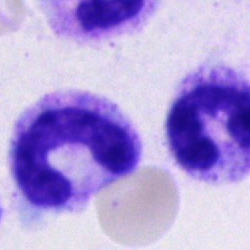

Band neutrophil.